40× objective, oil immersion. Bone marrow aspirate smear. Cell of interest centered in the field
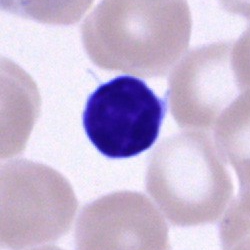
Morphological class: lymphocyte.